Bone marrow aspirate smear — 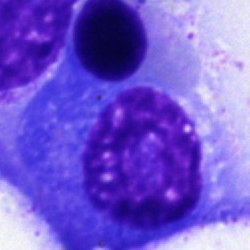
Cell at the center identified as a plasmacyte.